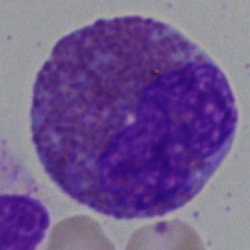An eosinophilic granulocyte on a bone marrow smear.